Field centered on one cell · bone marrow aspirate smear.
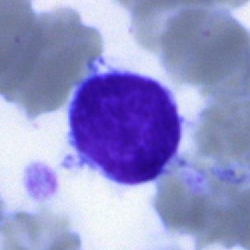

Lymphocyte.